Bone marrow smear:
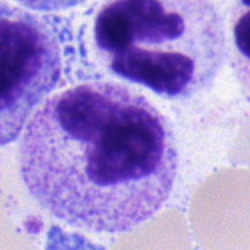Classification = band neutrophil.